Bone marrow aspirate smear
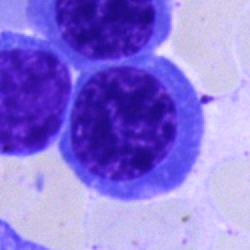Showing a nucleated red cell.